Bone marrow smear — 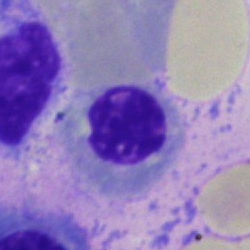

The classification is erythroblast.